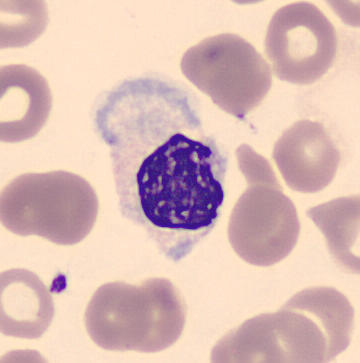 Peripheral blood smear.
Classification: myelocyte.